Bone marrow smear
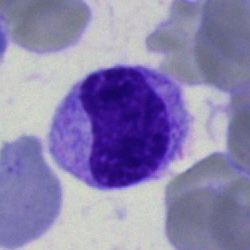 Q: Which cell type is shown here?
A: A metamyelocyte.